40× objective, oil immersion; bone marrow smear
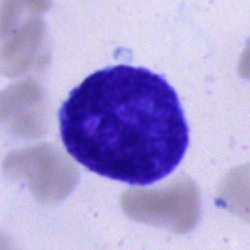
Impression → unidentifiable cell.